Bone marrow aspirate smear · 250×250 · Pappenheim-stained — 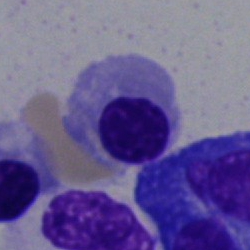

Cell — normoblast.